Bone marrow smear
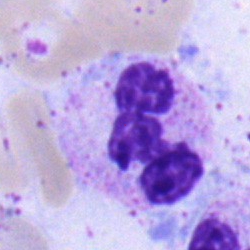
Q: Identify the cell.
A: This is a segmented neutrophil.